Peripheral blood smear; May-Grünwald-Giemsa-stained; single-cell crop
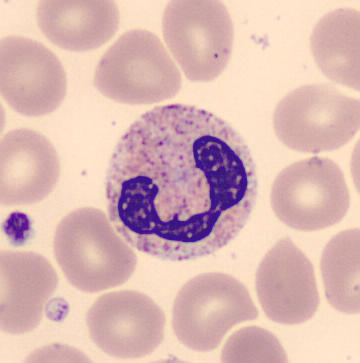

Neutrophil (segmented).